250×250 px. Bone marrow smear: 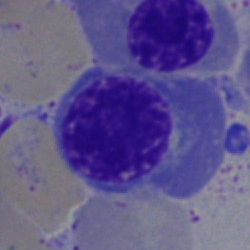

Q: Which cell type is shown here?
A: A normoblast.